Bone marrow aspirate smear — 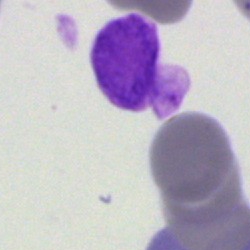 Morphological class = artifact.